Bone marrow smear
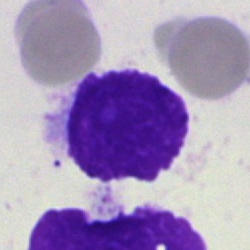 Cell at the center identified as an artefact.